250 by 250 pixels; bone marrow smear:
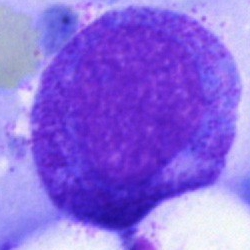
Promyelocyte.